250×250 px · bone marrow aspirate smear · 40× objective, oil immersion — 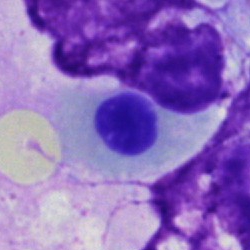

The cell type is normoblast.